Bone marrow smear — 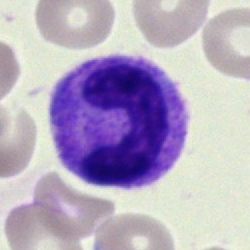
Cell: band neutrophil.